Bone marrow smear; 40× objective, oil immersion; cropped around one cell.
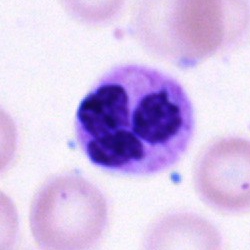

Specimen: bone marrow aspirate smear.
Morphological class: polymorphonuclear neutrophil.
Lineage: myeloid.